Bone marrow aspirate smear
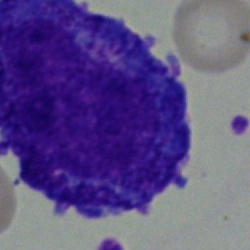
Showing a progranulocyte.